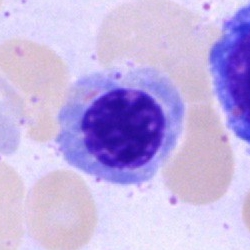 A normoblast.